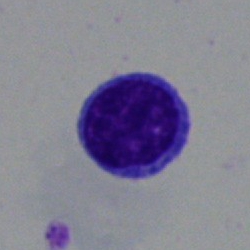 Cell at the center identified as a lymphocyte.